Peripheral blood film
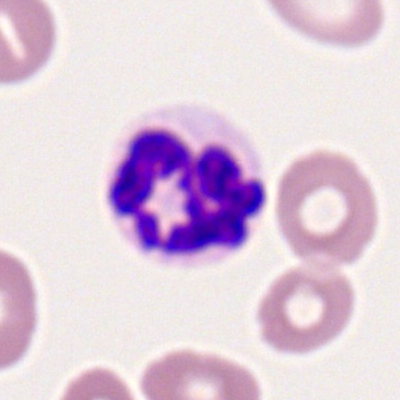
Morphology — polymorphonuclear neutrophil.